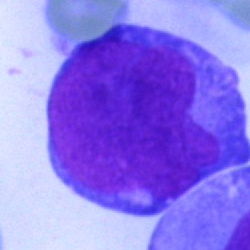
Q: What is the morphological classification of this cell?
A: This is a blast cell.